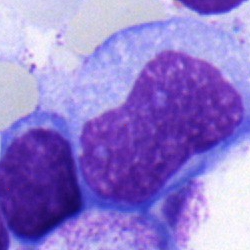

Specimen: bone marrow aspirate smear.
Cell: blast.